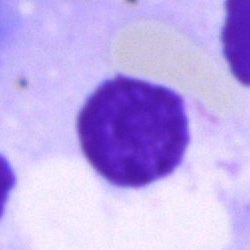 Classification = artifact.